Bone marrow smear — 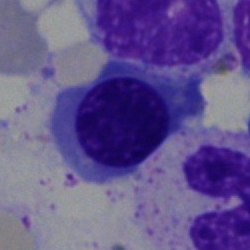

The cell shown is an erythroblast.